Bone marrow aspirate smear.
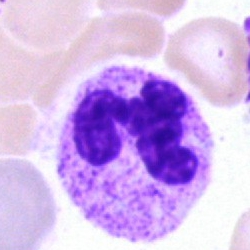
Cell type = neutrophil (segmented).